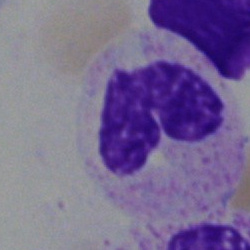
Morphological class — neutrophil (segmented).